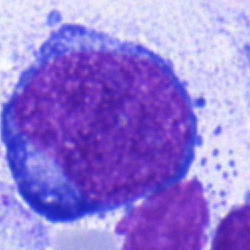Specimen: bone marrow aspirate smear.
Morphological class: pronormoblast.
Lineage: erythroid.